Peripheral blood smear: 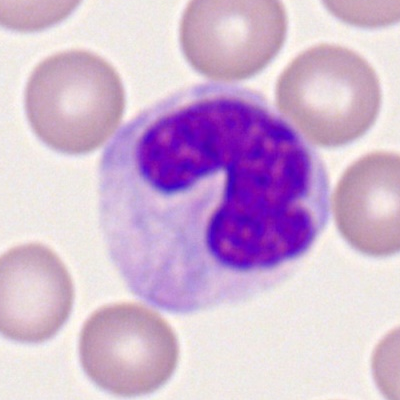 Q: What cell is this?
A: This is a monocyte.